Bone marrow smear: 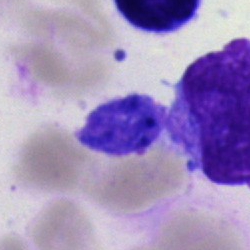 Impression → lymphocyte.